250×250 px · Pappenheim-stained · bone marrow aspirate smear.
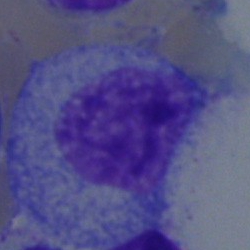The morphological class is myelocyte.